Bone marrow smear.
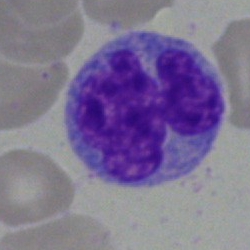Morphology consistent with a blast cell.